Brightfield, 40× oil-immersion objective. Bone marrow aspirate smear. Single-cell crop — 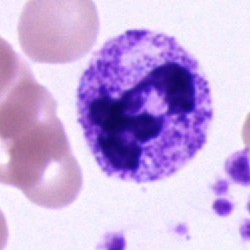
Morphology consistent with a polymorphonuclear neutrophil.